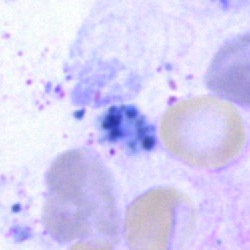 An artefact.